Bone marrow aspirate smear.
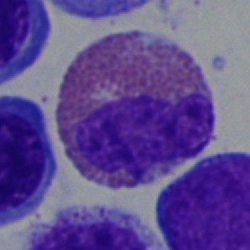 Impression — eosinophil.